Bone marrow aspirate smear · brightfield, 40× oil-immersion objective:
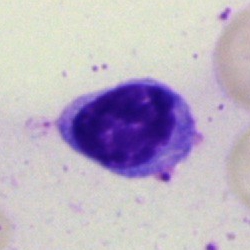The classification is lymphocyte.